Bone marrow smear.
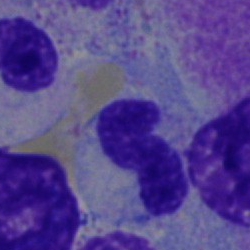

The cell type is band neutrophil.